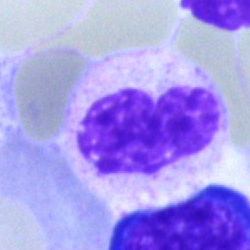Cell at the center identified as a neutrophil (band).